Bone marrow smear; 250 by 250 pixels:
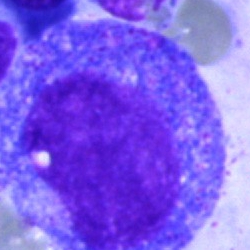 {"cell_type": "progranulocyte", "lineage": "myeloid"}